Bone marrow aspirate smear:
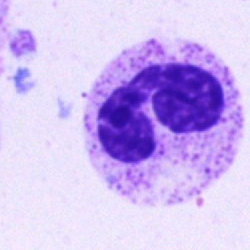

Q: What cell is this?
A: A neutrophil (segmented).